Bone marrow aspirate smear
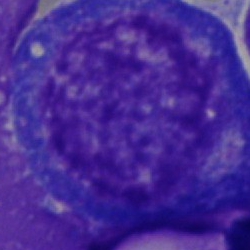
Showing a progranulocyte.